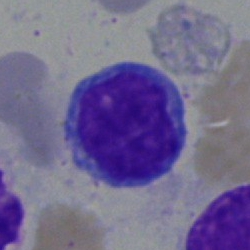
Specimen: bone marrow aspirate smear.
Morphological class: lymphocyte.
Lineage: lymphoid.